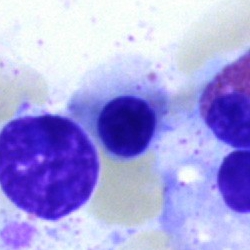

Morphology — nucleated red blood cell.